Pappenheim-stained. Single-cell crop. Bone marrow smear.
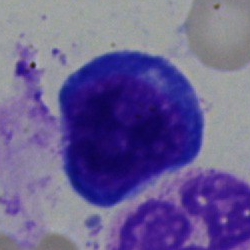
Specimen: bone marrow aspirate smear.
Cell type: proerythroblast.
Lineage: erythroid.